Bone marrow smear:
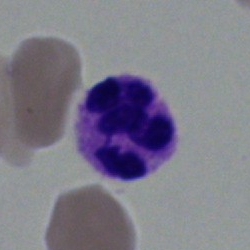

Cell at the center identified as a segmented neutrophil.